Bone marrow aspirate smear.
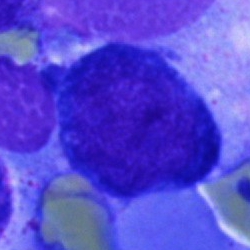

{"cell_type": "blast"}